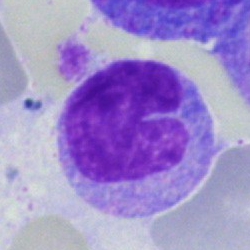
Q: What type of cell is this?
A: This is a monocyte.